Bone marrow smear — 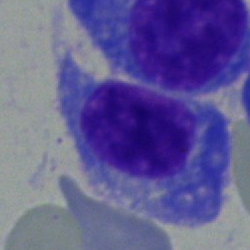

Cell type — plasmacyte.